Bone marrow smear · single-cell crop:
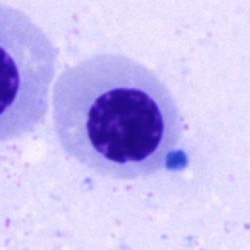Morphological class = nucleated red cell.